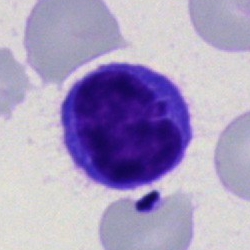
Morphology consistent with a lymphocyte.